Bone marrow smear — 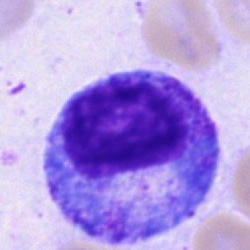A promyelocyte.